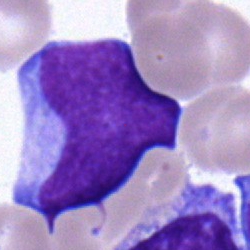
A blast.